Bone marrow smear.
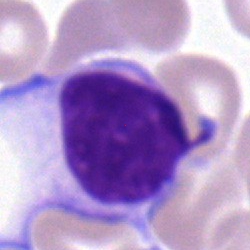Specimen: bone marrow aspirate smear.
Cell type: lymphocyte.